Pappenheim-stained. Bone marrow smear: 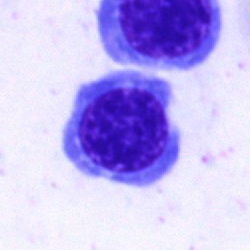Morphology → erythroblast.